Bone marrow smear · cropped around one cell:
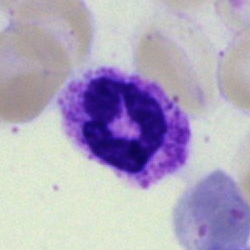 Morphology → neutrophil (segmented).